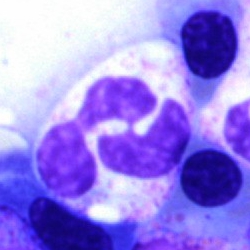
Cell type: segmented neutrophil.